Bone marrow aspirate smear.
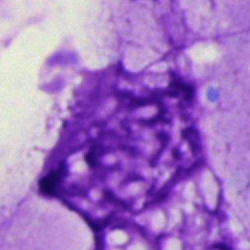

Cell at the center identified as an artefact.